Image size 250×250. Bone marrow smear: 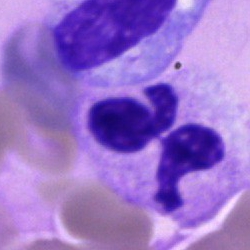This is a neutrophil (segmented).